Bone marrow smear:
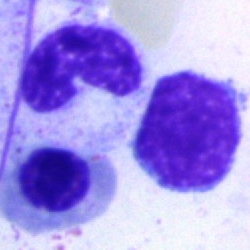
The cell shown is a band neutrophil.